May-Grünwald-Giemsa-stained · peripheral blood film — 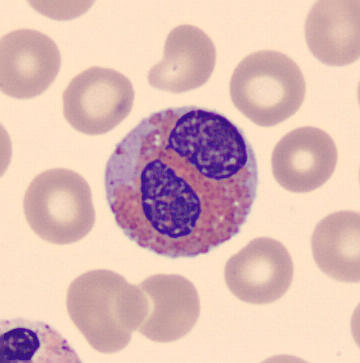
Impression → eosinophil.